Bone marrow smear:
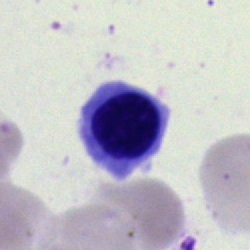
Morphological class — nucleated red cell.